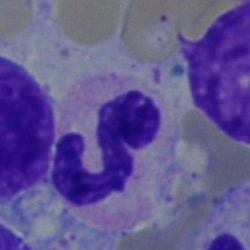
{"cell_type": "segmented neutrophil", "lineage": "myeloid"}